Bone marrow aspirate smear — 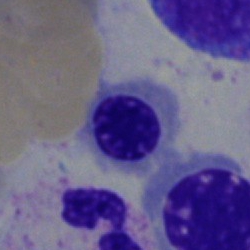

This is a normoblast.